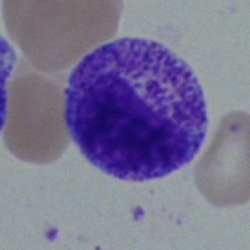

Q: What type of cell is this?
A: Myelocyte.